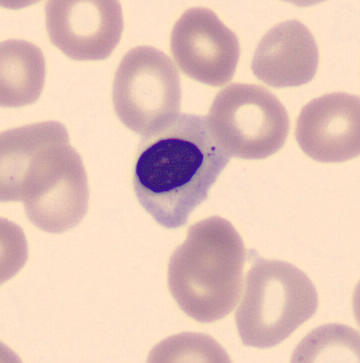 The cell shown is an erythroblast.